Bone marrow aspirate smear.
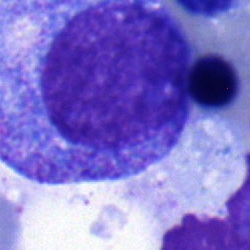

Q: What type of cell is this?
A: Promyelocyte.